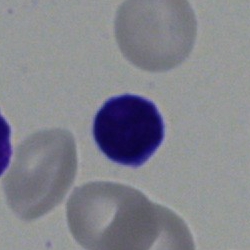 The cell shown is a lymphocyte.